Bone marrow aspirate smear — 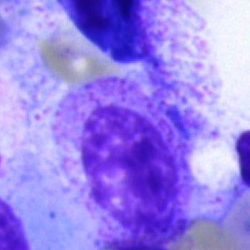 Morphological class = myelocyte.